Bone marrow aspirate smear; brightfield microscopy, 40× oil immersion
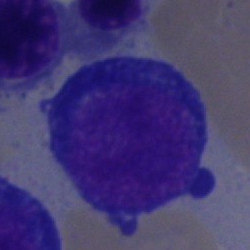This is a nucleated red cell.